Bone marrow smear · May-Grünwald-Giemsa/Pappenheim stain · 250×250 px — 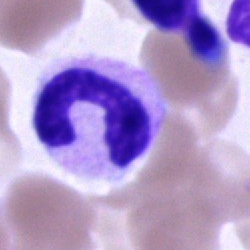 A band-form neutrophil.